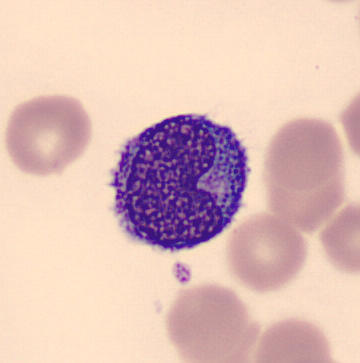 Acquisition: 360×363. Peripheral blood smear. Monocyte.